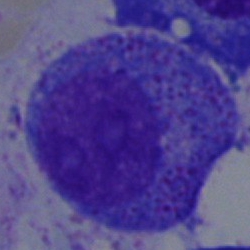 Morphology consistent with a promyelocyte.